Pappenheim-stained · bone marrow smear · field centered on one cell:
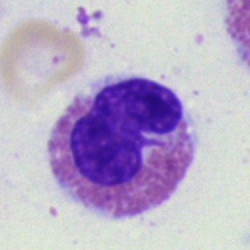

{"cell_type": "eosinophilic granulocyte", "lineage": "myeloid"}